May-Grünwald-Giemsa/Pappenheim stain. Bone marrow smear:
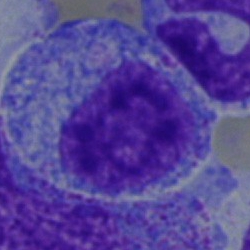
Cell type: progranulocyte.